Peripheral blood film:
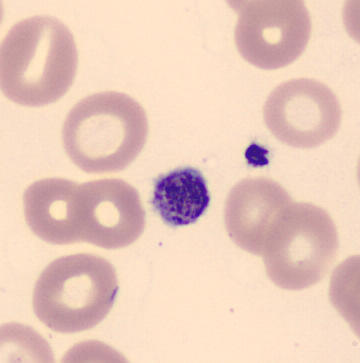

Q: What is this?
A: It is a platelet (thrombocyte).